Bone marrow smear
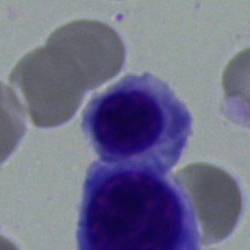

Cell at the center identified as an erythroblast.